Peripheral blood smear.
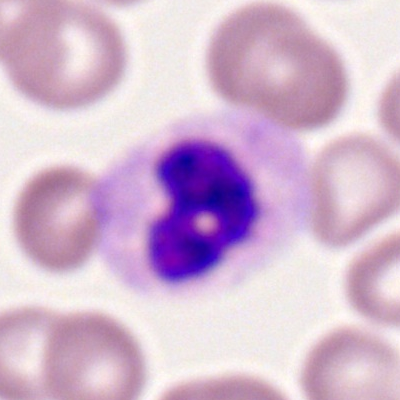Cell at the center identified as a polymorphonuclear neutrophil.